Peripheral blood smear.
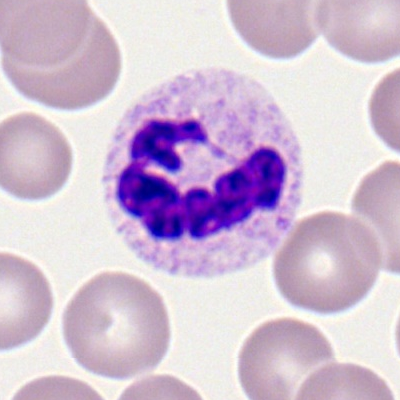
Segmented neutrophil.